Bone marrow aspirate smear:
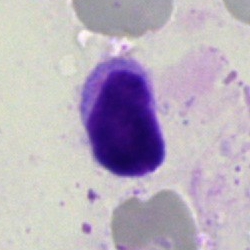 Lymphocyte.